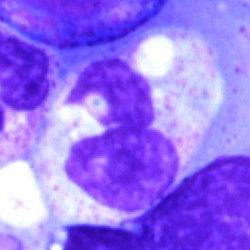

Morphology consistent with a neutrophil (segmented).